Peripheral blood film · 100× objective, oil immersion:
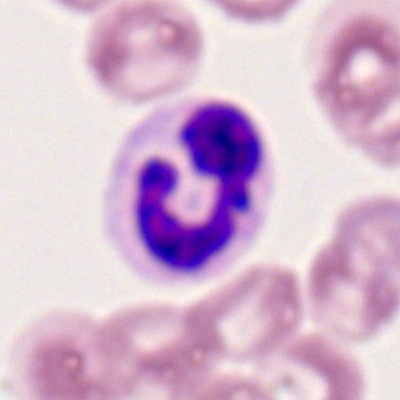Specimen: peripheral blood smear.
Cell: neutrophil (segmented).
Lineage: myeloid.